Bone marrow smear — 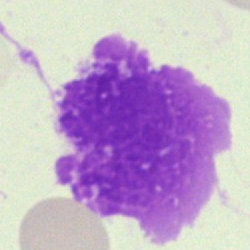

Classification — artefact.